250×250 px. Bone marrow aspirate smear: 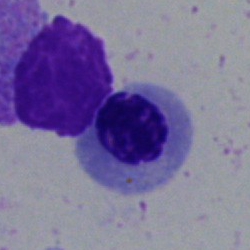 Nucleated red cell.